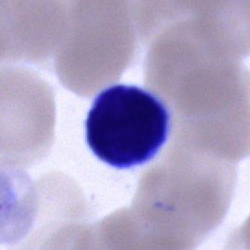

A lymphocyte.